Peripheral blood smear; Romanowsky stain.
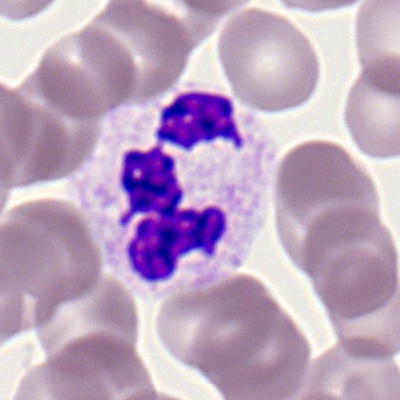
The cell shown is a neutrophil (segmented).